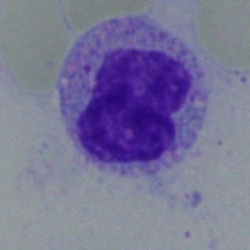 Specimen: bone marrow smear.
Morphological class: metamyelocyte.
Lineage: myeloid.